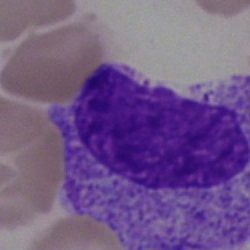

The cell shown is a metamyelocyte.